Bone marrow smear · Pappenheim-stained.
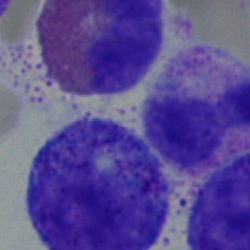
{"cell_type": "eosinophil", "lineage": "myeloid"}